Bone marrow aspirate smear
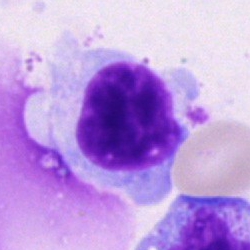

Lymphocyte.